Cell of interest centered in the field; image size 400×400; peripheral blood smear — 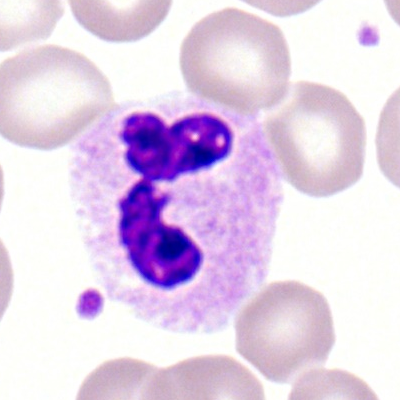
Q: What is the morphological classification of this cell?
A: This is a segmented neutrophil.